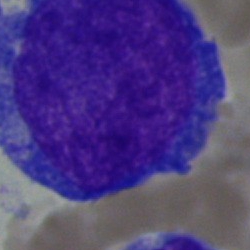
Basophilic granulocyte.